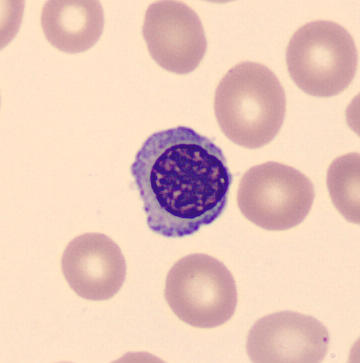Image: Peripheral blood film · 360 by 363 pixels.
Showing an erythroblast.